Cropped around one cell. Bone marrow aspirate smear. Brightfield, 40× oil-immersion objective.
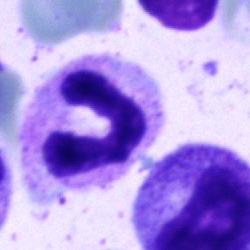 Morphology — band neutrophil.